Bone marrow aspirate smear — 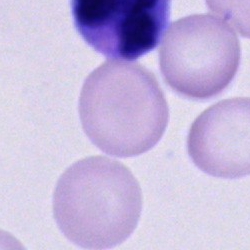

Specimen: bone marrow aspirate smear.
Cell type: unidentifiable cell.